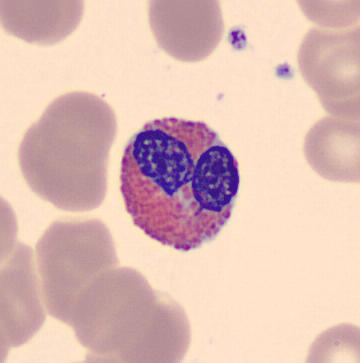
Peripheral blood film.
Cell at the center identified as an eosinophil.